Bone marrow aspirate smear — 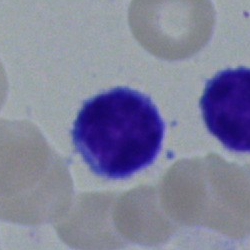
Q: What is shown here?
A: This is a lymphocyte.